Bone marrow smear.
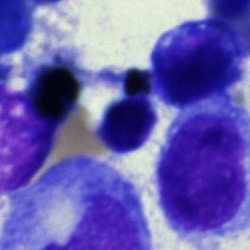 Morphology — artefact.